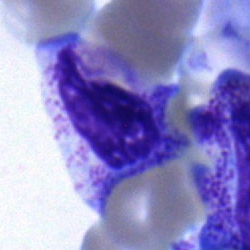
{"cell_type": "myelocyte", "lineage": "myeloid"}